Bone marrow smear; 250×250: 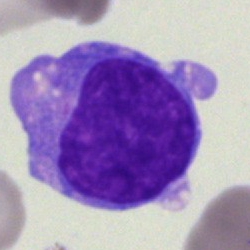
Cell at the center identified as a blast.